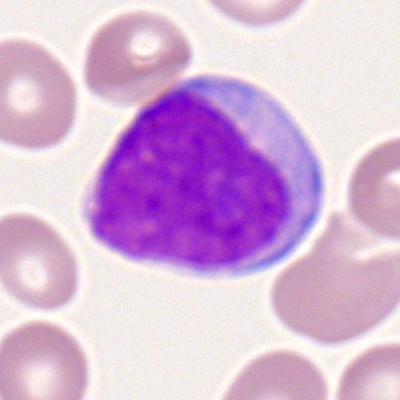Cell at the center identified as a myeloblast.